360×363 px. MGG stain. Peripheral blood smear — 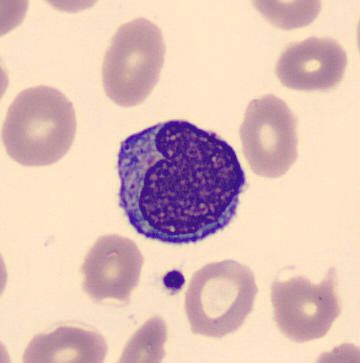
A monocyte.